400×400 · peripheral blood smear · Romanowsky-type stain: 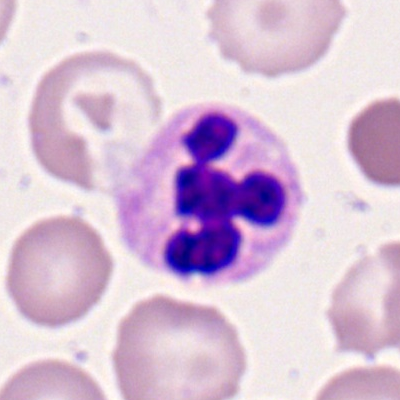
Cell type — segmented neutrophil.